Bone marrow smear.
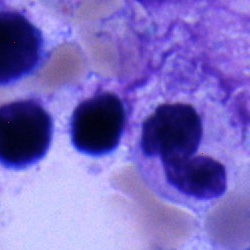
The cell type is lymphocyte.